Bone marrow smear:
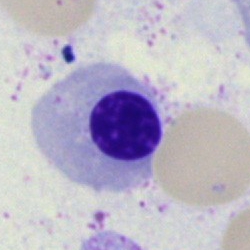 Specimen: bone marrow smear.
Morphological class: nucleated red cell.
Lineage: erythroid.